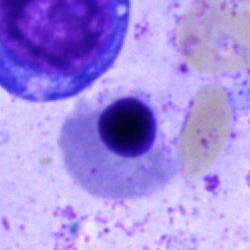
Morphological class = normoblast.